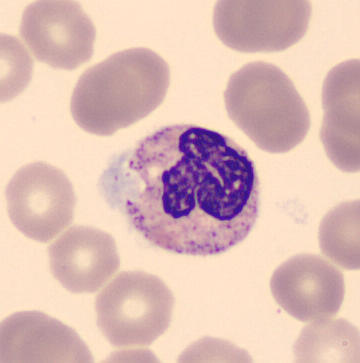 Cell = band neutrophil.